Bone marrow smear; single-cell crop:
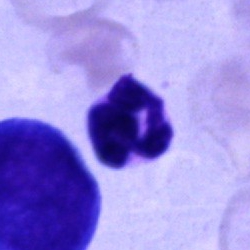

Q: Identify the cell.
A: Segmented neutrophil.